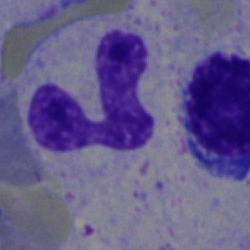Morphological class = neutrophil (segmented).